Bone marrow aspirate smear.
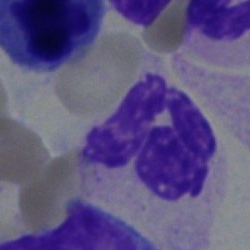
Q: Identify the cell.
A: This is a polymorphonuclear neutrophil.